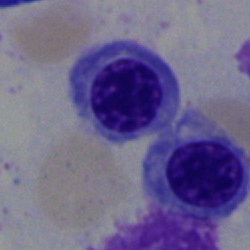An erythroblast on a bone marrow smear.